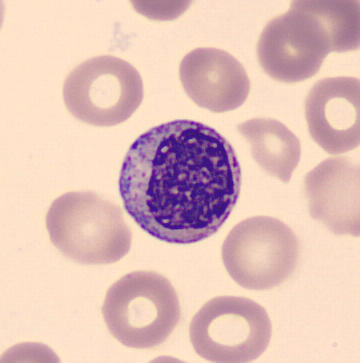
Peripheral blood smear. Q: Identify the cell.
A: Myelocyte.